250×250 px · cropped around one cell · bone marrow smear
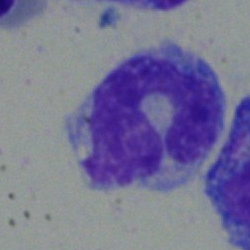Morphology — monocyte.